May-Grünwald-Giemsa/Pappenheim stain; bone marrow aspirate smear: 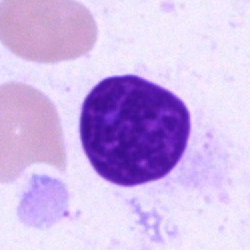 Morphology consistent with an artifact.